Cropped around one cell. Pappenheim-stained. Bone marrow aspirate smear — 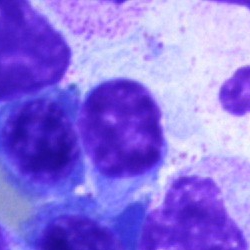
The cell is lymphocyte.